Bone marrow smear. 250×250 px:
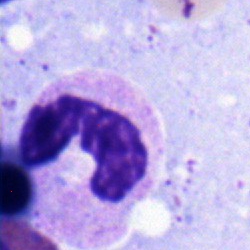

Q: Identify the cell.
A: It is a stab cell.